Bone marrow aspirate smear. May-Grünwald-Giemsa stain — 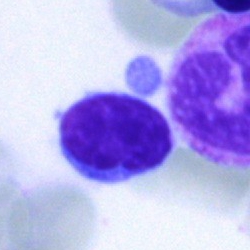

A lymphocyte.